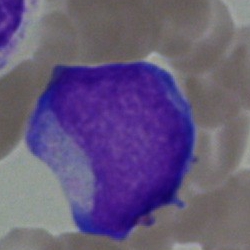

Impression — blast.